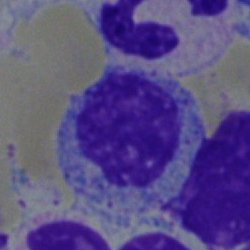

The cell is myelocyte.